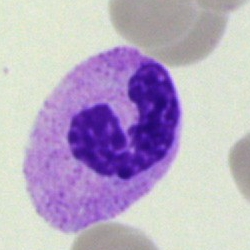
A polymorphonuclear neutrophil.